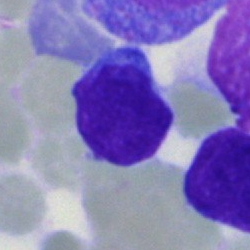
Q: Identify the cell.
A: It is a lymphocyte.